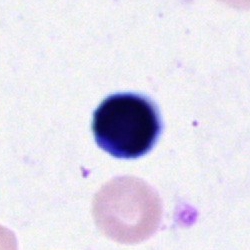

{"cell_type": "artifact"}